Bone marrow smear
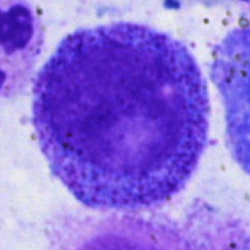Specimen: bone marrow aspirate smear.
Classification: promyelocyte.
Lineage: myeloid.